Bone marrow smear. Pappenheim-stained: 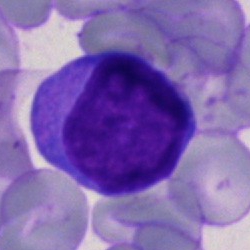Morphology → blast cell.